Bone marrow aspirate smear: 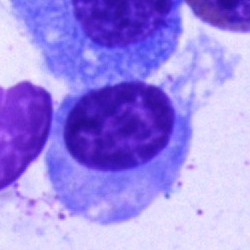{"cell_type": "plasmacyte", "lineage": "lymphoid"}